Bone marrow smear.
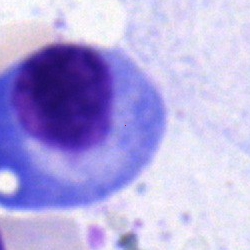Cell = plasmacyte.